250×250. Bone marrow aspirate smear. 40× objective, oil immersion
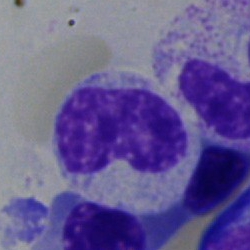 A metamyelocyte.